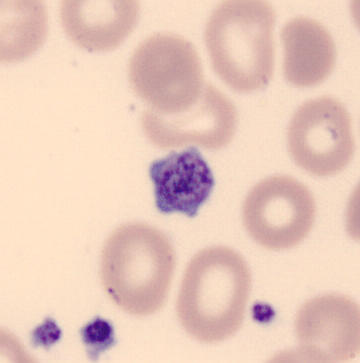Image: Peripheral blood film. Identified as a platelet.